Bone marrow smear:
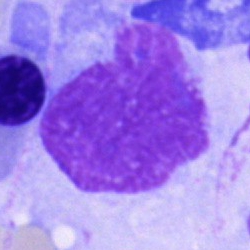

Impression → artifact.